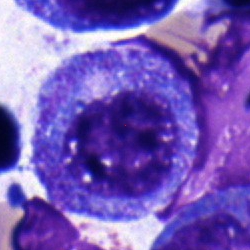 Cell type: progranulocyte.